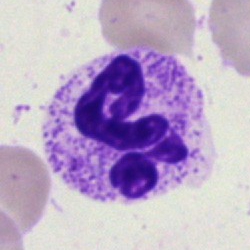 Bone marrow aspirate smear, cell at the center — neutrophil (segmented).